Bone marrow aspirate smear.
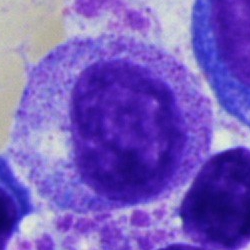Specimen: bone marrow smear.
Classification: promyelocyte.
Lineage: myeloid.